Bone marrow aspirate smear · brightfield microscopy, 40× oil immersion · MGG-stained: 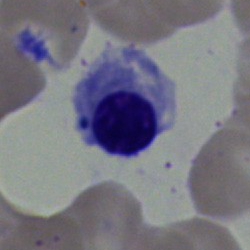
Specimen: bone marrow smear.
Cell type: nucleated red cell.
Lineage: erythroid.